Single-cell crop; bone marrow aspirate smear — 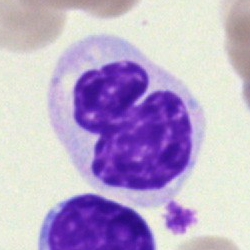
Q: Identify the cell.
A: This is a segmented neutrophil.